Bone marrow aspirate smear
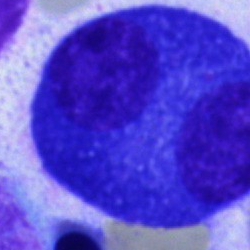The cell type is plasma cell.